Bone marrow smear:
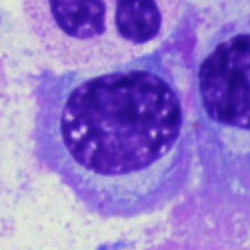 Morphology consistent with a plasmacyte.